Bone marrow smear — 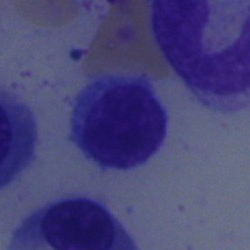
Q: Which cell type is shown here?
A: Lymphocyte.